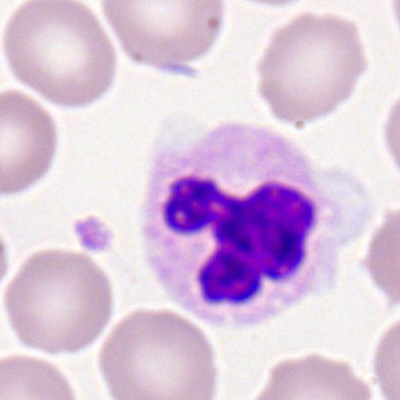 Specimen: peripheral blood smear.
Cell type: neutrophil (segmented).